Brightfield, 40× oil-immersion objective · field centered on one cell · bone marrow smear.
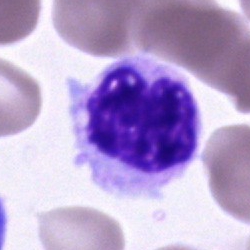

{"cell_type": "polymorphonuclear neutrophil", "lineage": "myeloid"}